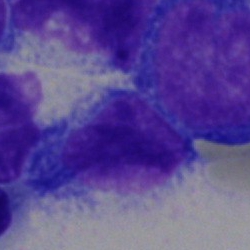The morphological class is unidentifiable cell.